Bone marrow smear — 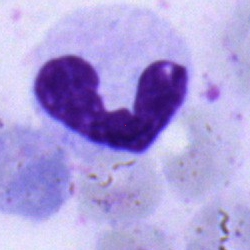

Cell at the center identified as a segmented neutrophil.